Bone marrow smear
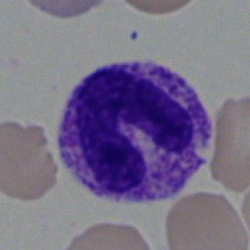Morphology — band neutrophil.